Peripheral blood film
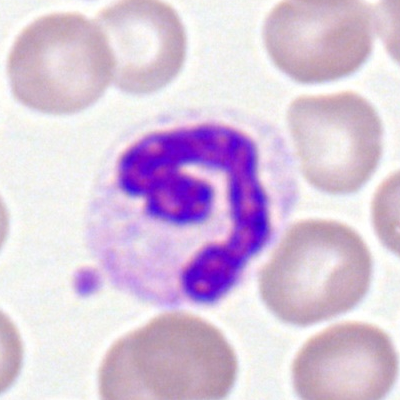

Morphology consistent with a segmented neutrophil.